Bone marrow aspirate smear; May-Grünwald-Giemsa/Pappenheim stain; cropped around one cell:
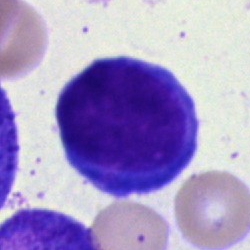
Impression — lymphocyte.